Bone marrow aspirate smear: 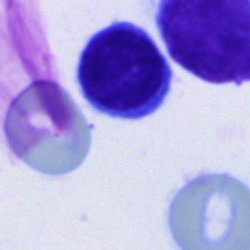The cell type is lymphocyte.